Bone marrow aspirate smear
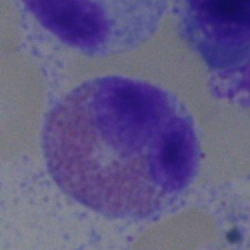Eosinophil.